Bone marrow aspirate smear — 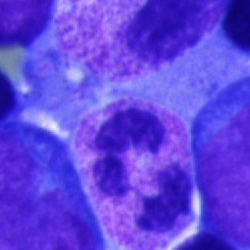
The cell type is neutrophil (segmented).